40× objective, oil immersion; bone marrow smear; 250×250:
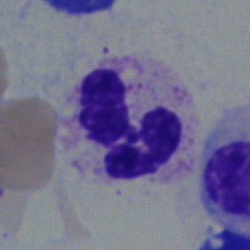 Classification = neutrophil (segmented).